Brightfield, 40× oil-immersion objective. May-Grünwald-Giemsa/Pappenheim stain. Bone marrow aspirate smear: 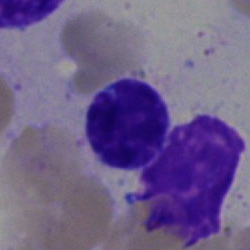
A lymphocyte.